250×250; bone marrow aspirate smear
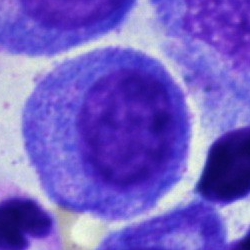
{"cell_type": "progranulocyte", "lineage": "myeloid"}